Cropped around one cell; bone marrow smear; 250×250: 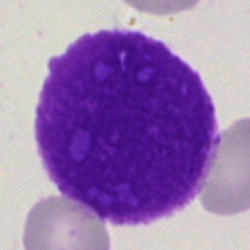An artefact.